Pappenheim-stained · bone marrow aspirate smear
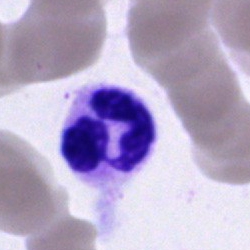
The morphological class is segmented neutrophil.